Bone marrow smear — 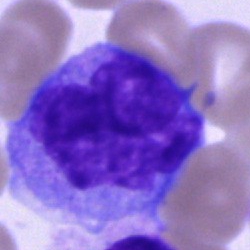 Showing a blast.